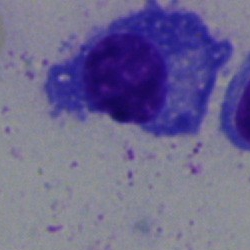
The cell shown is a plasmacyte.